Image size 250×250. Bone marrow smear.
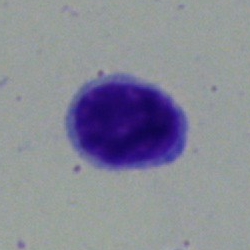
Morphology — lymphocyte.